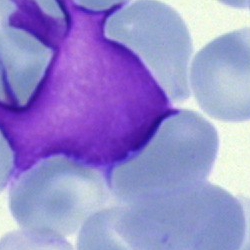 Q: What is shown here?
A: An artefact.